Cropped around one cell · bone marrow smear
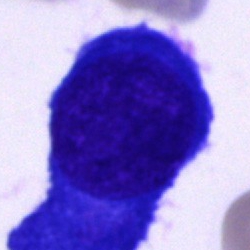Cell type — plasmacyte.